250 by 250 pixels · bone marrow smear: 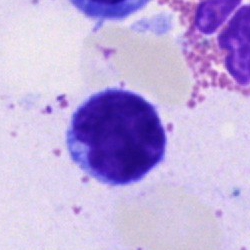
Showing a lymphocyte.